Bone marrow smear — 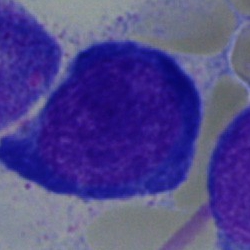Specimen: bone marrow aspirate smear.
Cell type: pronormoblast.
Lineage: erythroid.